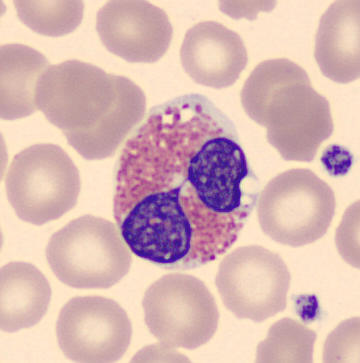 {"cell_type": "eosinophilic granulocyte", "lineage": "myeloid"}
Acquisition: Peripheral blood film.